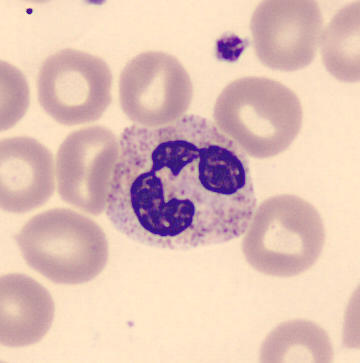 Cell type: polymorphonuclear neutrophil.